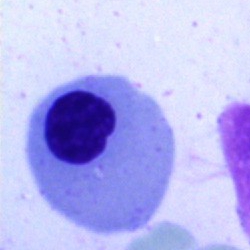

Classification: erythroblast.